Bone marrow aspirate smear.
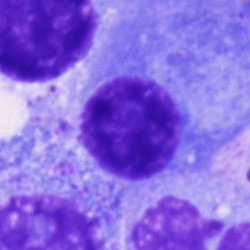

Morphological class = plasma cell.